Bone marrow aspirate smear · May-Grünwald-Giemsa/Pappenheim stain · 250×250: 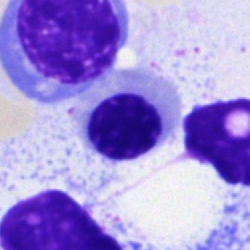Impression — nucleated red cell.